Bone marrow aspirate smear.
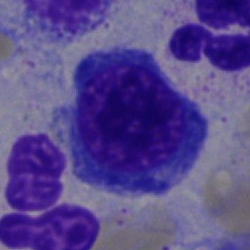Impression → normoblast.